Bone marrow smear
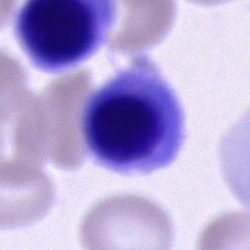

Classification = nucleated red cell.